Bone marrow aspirate smear; 250×250; brightfield, 40× oil-immersion objective — 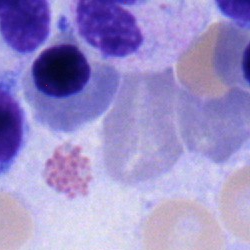The classification is neutrophil (segmented).